Bone marrow smear: 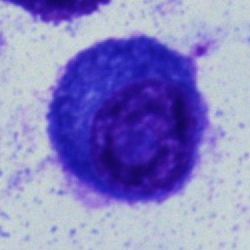 Cell type: plasmacyte.